Bone marrow aspirate smear — 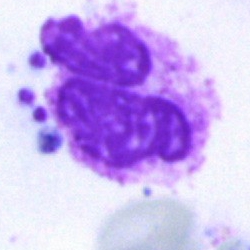{"cell_type": "artifact"}